Bone marrow aspirate smear
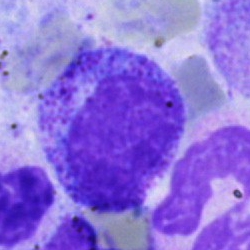The cell shown is a myelocyte.